Bone marrow aspirate smear — 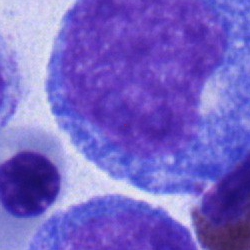
Cell type — promyelocyte.